Bone marrow aspirate smear; 250×250 px:
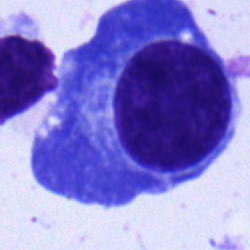

Q: What is the morphological classification of this cell?
A: Plasmacyte.